Bone marrow aspirate smear.
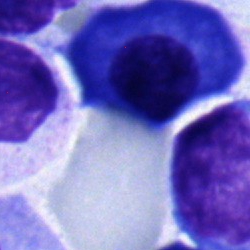

A plasmacyte.